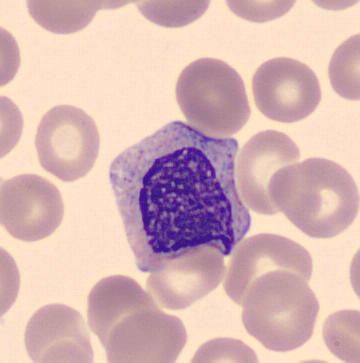

Morphology → myelocyte.

Image: Peripheral blood smear.